Bone marrow smear. 40× oil immersion:
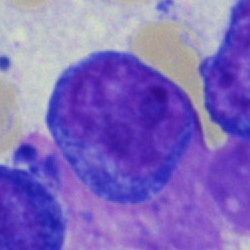

Morphological class = pronormoblast.